May-Grünwald-Giemsa/Pappenheim stain; bone marrow aspirate smear
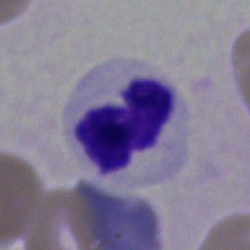
Q: What type of cell is this?
A: Polymorphonuclear neutrophil.